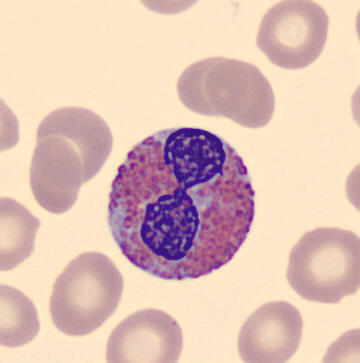 Eosinophil.
Preparation: Peripheral blood smear.